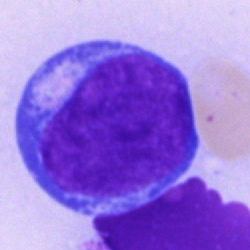 Blast cell.